Single-cell crop. Bone marrow smear. 250 by 250 pixels.
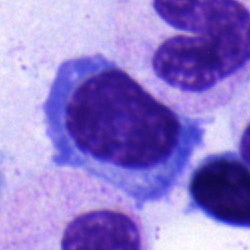The cell is nucleated red blood cell.